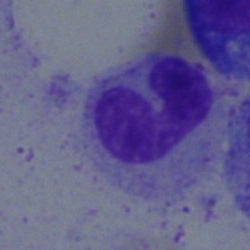 Specimen: bone marrow smear.
Cell type: band neutrophil.
Lineage: myeloid.